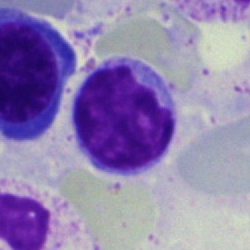Lymphocyte.